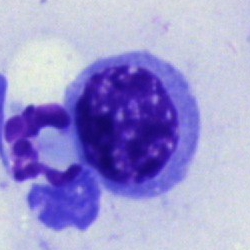 Nucleated red blood cell.